Bone marrow aspirate smear; 250×250; May-Grünwald-Giemsa stain — 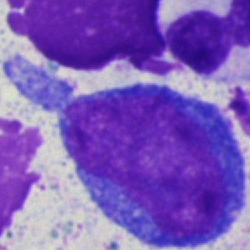
Cell type — proerythroblast.